Single-cell crop; bone marrow smear.
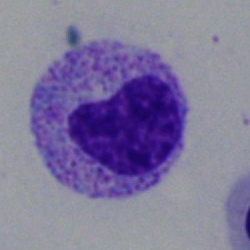

Specimen: bone marrow smear.
Classification: metamyelocyte.